Bone marrow aspirate smear.
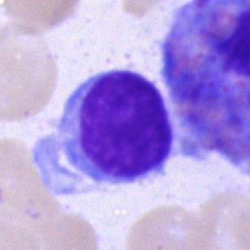

The cell type is lymphocyte.